Bone marrow aspirate smear.
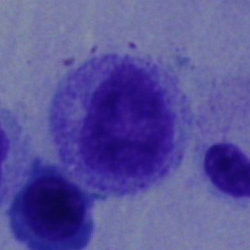Specimen: bone marrow aspirate smear.
Morphological class: myelocyte.
Lineage: myeloid.